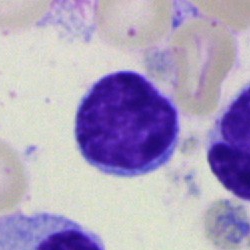{"cell_type": "lymphocyte", "lineage": "lymphoid"}